Image size 250×250. Bone marrow aspirate smear
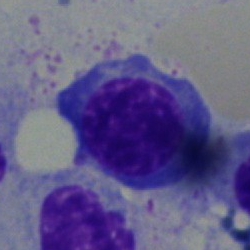 Morphology consistent with an erythroblast.